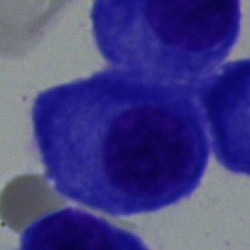Morphology → plasmacyte.